Bone marrow aspirate smear: 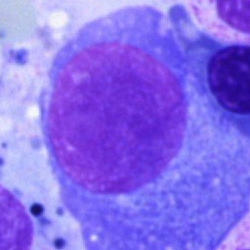Morphological class: plasmacyte.